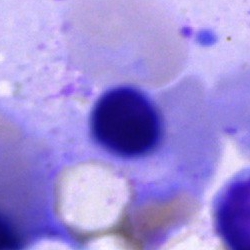
Impression — nucleated red cell.